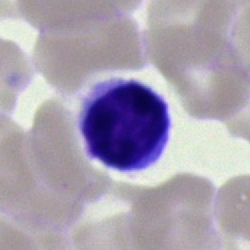 Cell — lymphocyte.